Bone marrow smear.
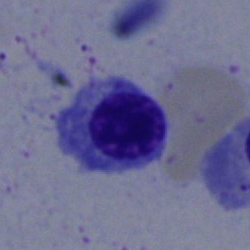

Specimen: bone marrow smear.
Cell type: nucleated red cell.